Bone marrow smear. 40× objective, oil immersion.
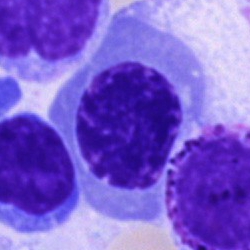 Impression → erythroblast.